Bone marrow smear — 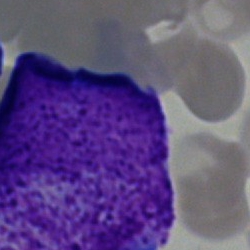
{"cell_type": "blast"}